Bone marrow smear; May-Grünwald-Giemsa stain
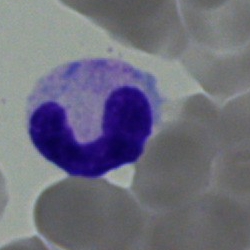 Cell at the center identified as a neutrophil (band).